Peripheral blood film.
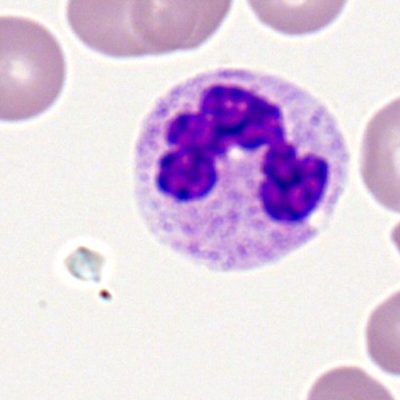

Q: Identify the cell.
A: This is a polymorphonuclear neutrophil.